Peripheral blood smear: 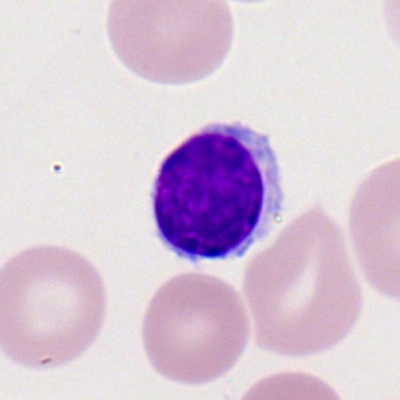 Q: What cell is this?
A: This is a typical lymphocyte.